250 by 250 pixels. Bone marrow aspirate smear. Brightfield, 40× oil-immersion objective.
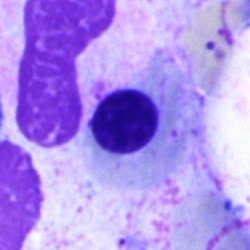

Morphology consistent with a nucleated red blood cell.